Image size 250×250; bone marrow smear:
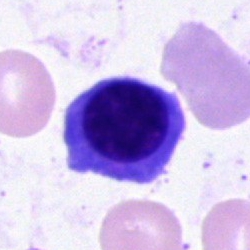

The cell is nucleated red cell.